Bone marrow aspirate smear.
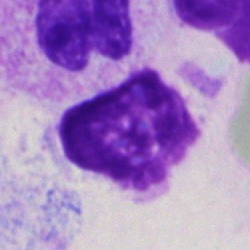The cell type is artefact.